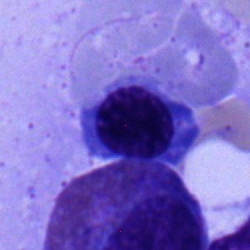
Specimen: bone marrow smear.
Cell type: normoblast.
Lineage: erythroid.